Bone marrow smear — 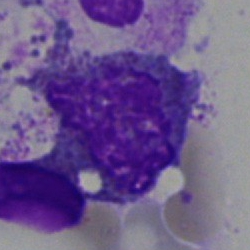

Morphology — artefact.